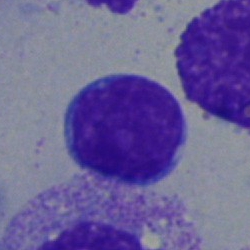A lymphocyte.